40× objective, oil immersion · bone marrow smear · May-Grünwald-Giemsa/Pappenheim stain — 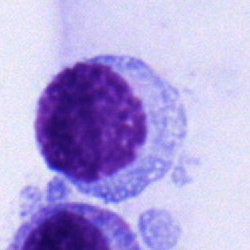{"cell_type": "lymphocyte", "lineage": "lymphoid"}